Bone marrow smear:
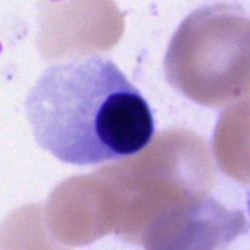

Q: What cell is this?
A: A nucleated red blood cell.